Peripheral blood smear:
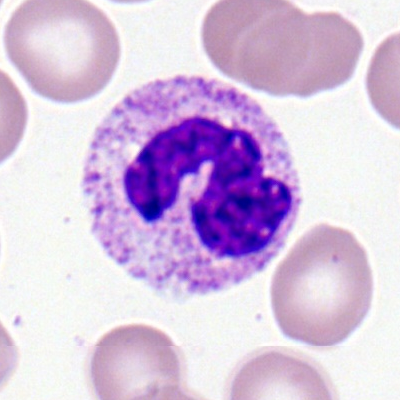 Impression → segmented neutrophil.